Bone marrow smear
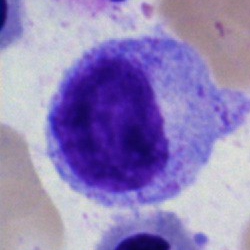Cell = myelocyte.